Bone marrow smear — 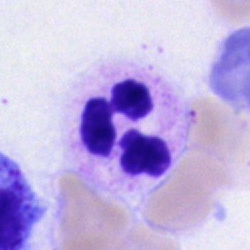
Q: Identify the cell.
A: This is a neutrophil (segmented).